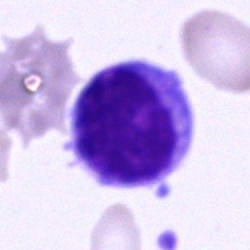
The cell type is lymphocyte.